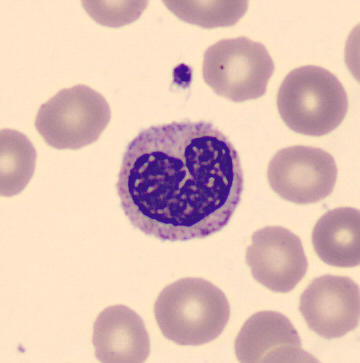
Specimen: peripheral blood film.
Cell: band-form neutrophil.
Lineage: myeloid.